Bone marrow aspirate smear. Brightfield microscopy, 40× oil immersion:
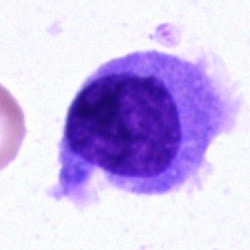
Impression → plasma cell.